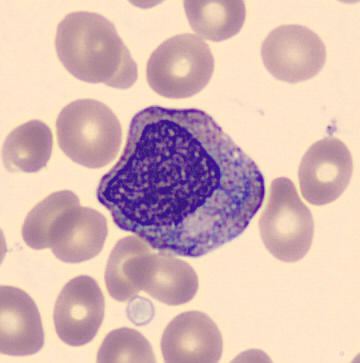

{"cell_type": "promyelocyte"} Acquisition: 360 by 363 pixels. Peripheral blood film.